Bone marrow aspirate smear.
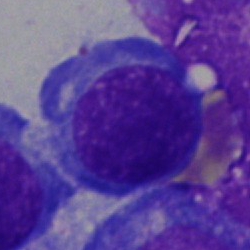The morphological class is erythroblast.